Bone marrow aspirate smear
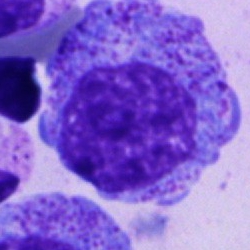
A progranulocyte.